Peripheral blood smear: 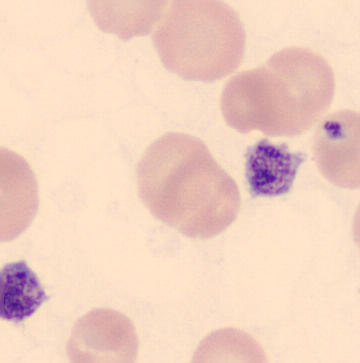 The cell type is platelet.